Bone marrow aspirate smear.
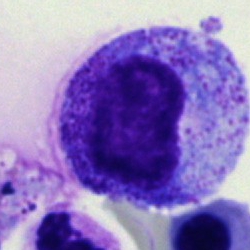
A metamyelocyte.